Bone marrow aspirate smear · 40× objective, oil immersion
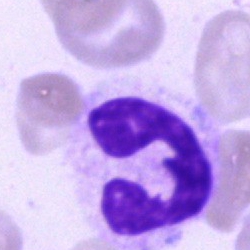Morphology consistent with a polymorphonuclear neutrophil.